Bone marrow aspirate smear — 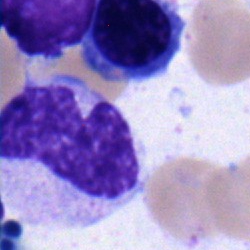
A band-form neutrophil.